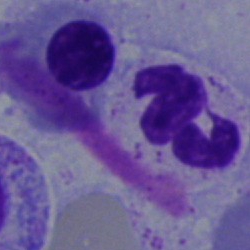Q: What cell is this?
A: This is a segmented neutrophil.